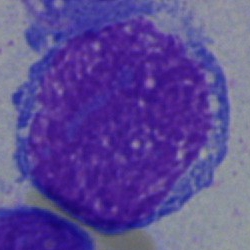

Morphology consistent with a blast.